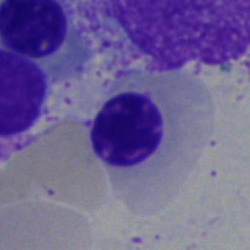Morphological class: normoblast.